Bone marrow smear: 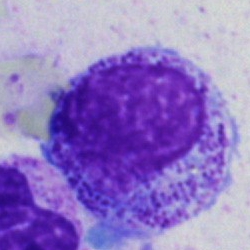

Q: What cell is this?
A: A progranulocyte.